Bone marrow aspirate smear: 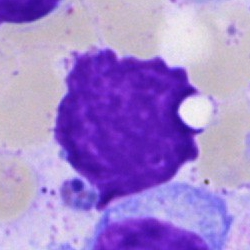

Q: What is shown here?
A: An artifact.